Field centered on one cell; bone marrow aspirate smear; May-Grünwald-Giemsa stain — 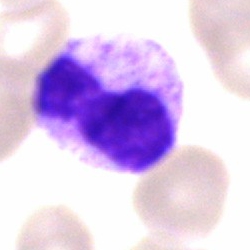
The cell is polymorphonuclear neutrophil.